Peripheral blood film.
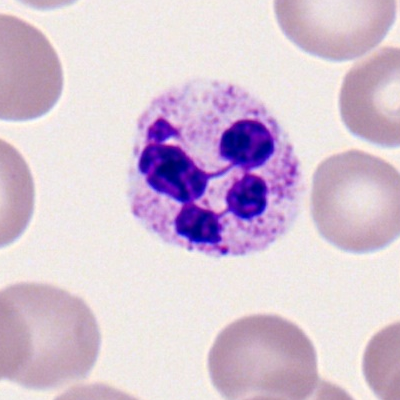 Cell type = neutrophil (segmented).